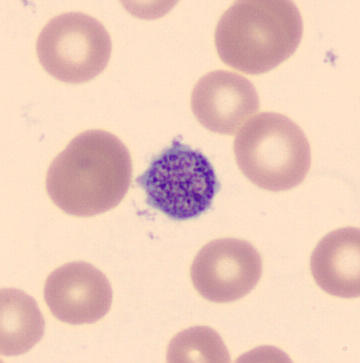

Morphology consistent with a platelet. Peripheral blood smear.